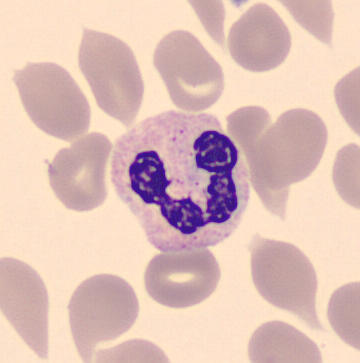 Morphology — segmented neutrophil.
May-Grünwald-Giemsa-stained; field centered on one cell; peripheral blood film.